Bone marrow smear
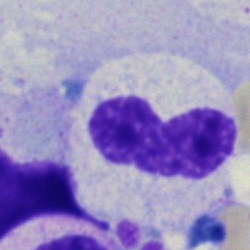
Specimen: bone marrow smear.
Classification: stab cell.
Lineage: myeloid.